250 by 250 pixels. MGG-stained. Bone marrow smear — 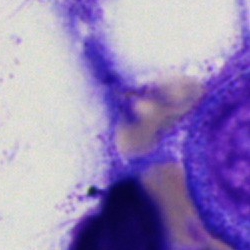 Cell — artifact.